Bone marrow smear; brightfield microscopy, 40× oil immersion:
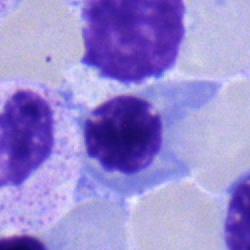

Morphology consistent with an erythroblast.